Bone marrow aspirate smear; May-Grünwald-Giemsa stain: 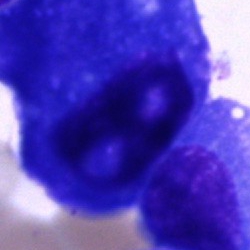

Specimen: bone marrow smear.
Morphological class: plasma cell.
Lineage: lymphoid.